Single-cell crop; 250×250 px; bone marrow smear
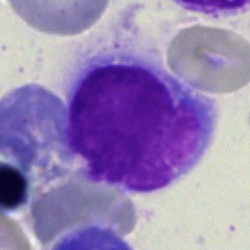
Cell: artifact.